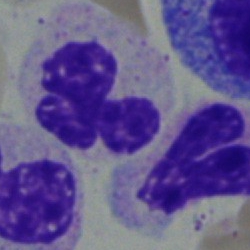 Morphology — segmented neutrophil.